Bone marrow smear.
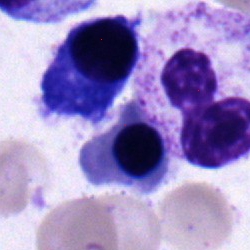Morphology → nucleated red cell.